Bone marrow aspirate smear; brightfield, 40× oil-immersion objective
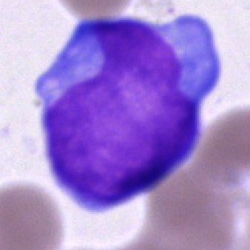Showing a blast cell.